Bone marrow aspirate smear: 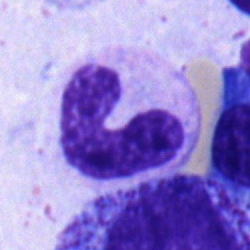 Morphological class — stab cell.